May-Grünwald-Giemsa/Pappenheim stain · bone marrow smear · field centered on one cell:
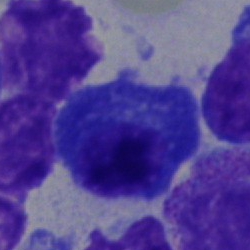

Impression — plasmacyte.